Bone marrow aspirate smear:
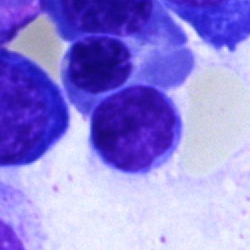Cell type — lymphocyte.